Bone marrow aspirate smear.
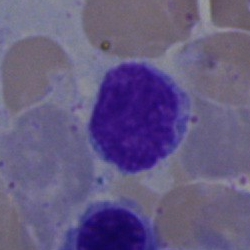Morphology → lymphocyte.